Bone marrow aspirate smear; cropped around one cell:
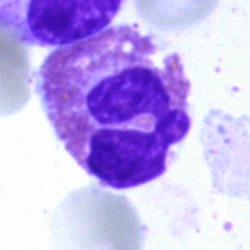
The cell shown is an eosinophilic granulocyte.